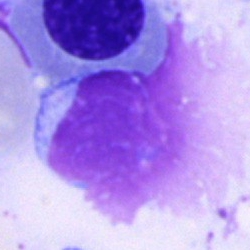

Specimen: bone marrow aspirate smear.
Classification: artifact.